Bone marrow aspirate smear.
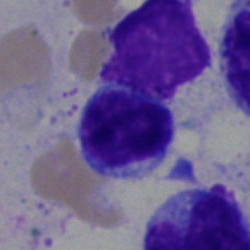

The cell shown is a lymphocyte.